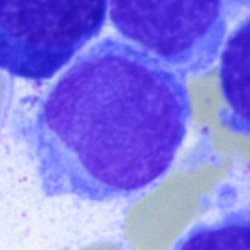

Bone marrow smear showing a hairy cell.